Bone marrow aspirate smear · 40× objective, oil immersion
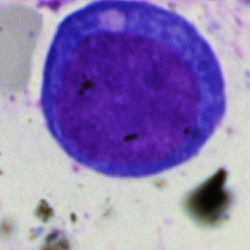
Morphological class = proerythroblast.